Bone marrow aspirate smear. 250×250 px. MGG-stained:
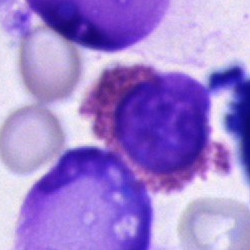 Cell type: unidentifiable cell.